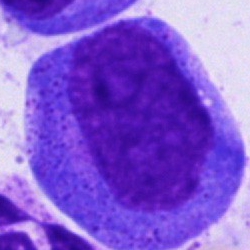
Cell at the center identified as a progranulocyte.